Brightfield microscopy, 40× oil immersion · bone marrow aspirate smear:
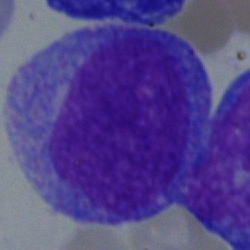
The cell is blast.